Bone marrow aspirate smear · MGG-stained:
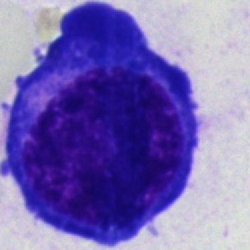

Impression — pronormoblast.